MGG-stained; bone marrow smear; field centered on one cell.
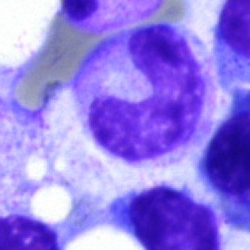 Cell type = stab cell.